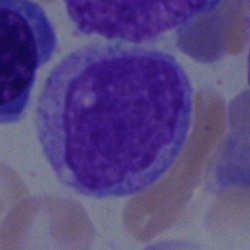 Single-cell crop from a bone marrow smear: monocyte.